May-Grünwald-Giemsa stain. Bone marrow aspirate smear — 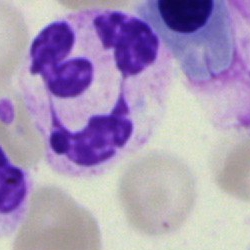 Morphology consistent with a segmented neutrophil.